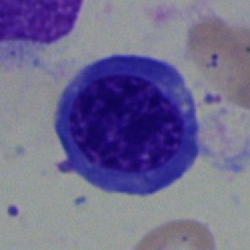A nucleated red blood cell.